May-Grünwald-Giemsa stain · bone marrow aspirate smear
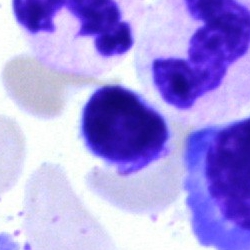Cell: lymphocyte.